40× objective, oil immersion; MGG-stained; bone marrow aspirate smear.
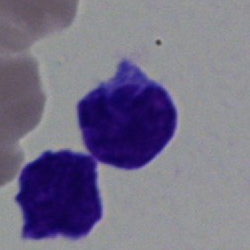
Blast.